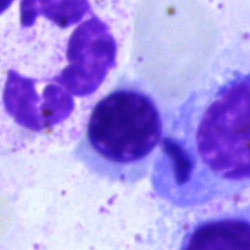
Showing a nucleated red blood cell.